Bone marrow aspirate smear: 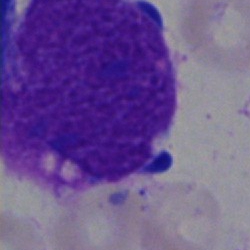 An artefact.